Bone marrow smear. Cell of interest centered in the field.
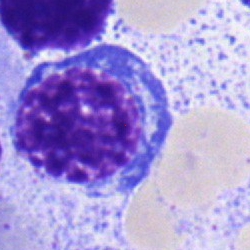Specimen: bone marrow smear.
Morphological class: nucleated red cell.